Bone marrow aspirate smear
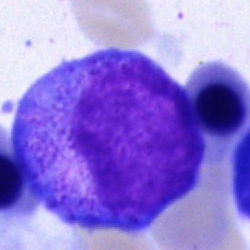
Morphological class = promyelocyte.